Bone marrow aspirate smear: 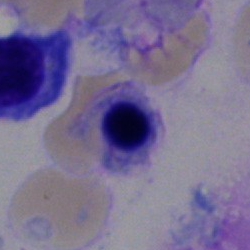

Morphology → nucleated red blood cell.